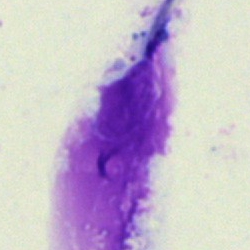
An artefact.